May-Grünwald-Giemsa stain. Bone marrow aspirate smear
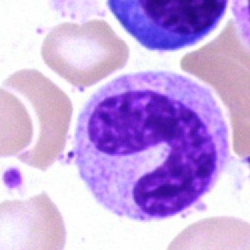
Cell type — neutrophil (band).